Peripheral blood film:
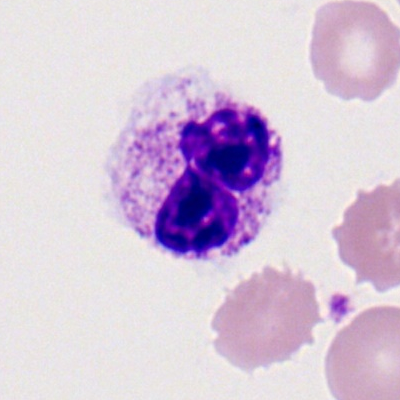Cell at the center identified as a polymorphonuclear neutrophil.